Bone marrow aspirate smear
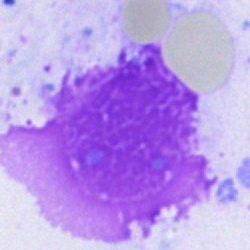
Morphology consistent with an artifact.